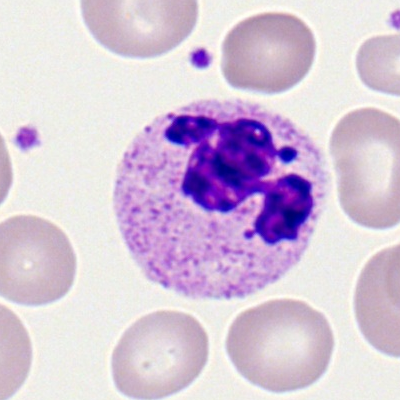
Impression → neutrophil (segmented).